Cell of interest centered in the field; bone marrow smear:
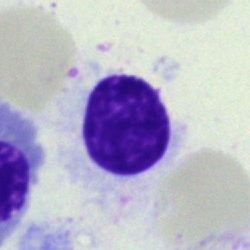 Showing an artefact.